Bone marrow smear: 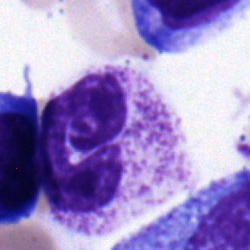
Q: What is the morphological classification of this cell?
A: Neutrophil (band).